Brightfield microscopy, 40× oil immersion; bone marrow smear
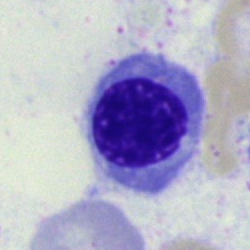Cell = erythroblast.